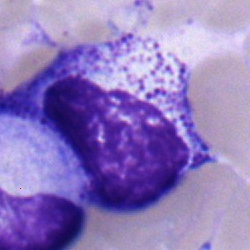Cell at the center identified as a metamyelocyte.